Peripheral blood smear. Cell of interest centered in the field.
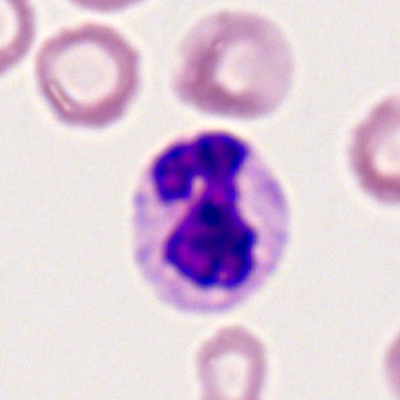

Showing a segmented neutrophil.